Bone marrow smear — 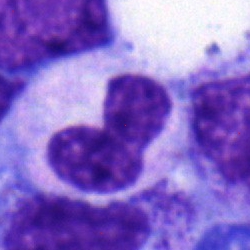A band-form neutrophil.